Bone marrow aspirate smear:
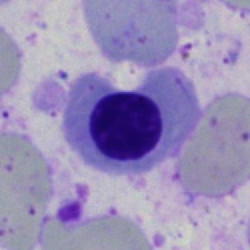
{"cell_type": "erythroblast"}